Bone marrow smear.
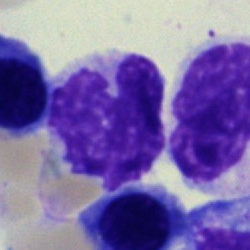 Q: Which cell type is shown here?
A: This is a monocyte.